Bone marrow aspirate smear:
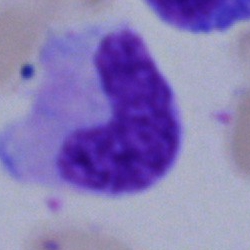

This is a stab cell.